Bone marrow smear; Pappenheim-stained; cell of interest centered in the field
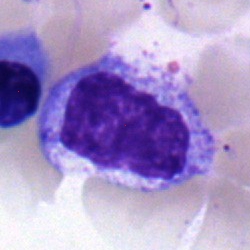

Morphology consistent with a metamyelocyte.